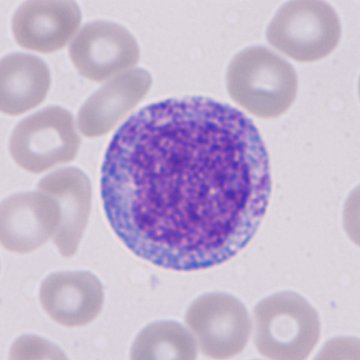Image: Peripheral blood smear. The cell shown is an immature granulocyte (promyelocyte, myelocyte or metamyelocyte).